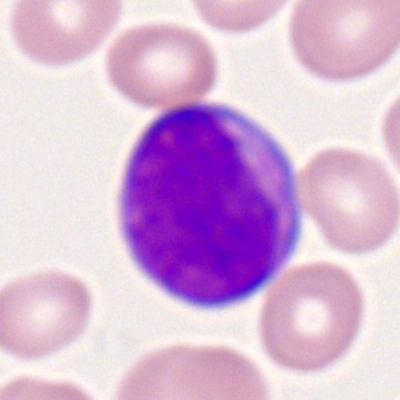 Peripheral blood film, cell at the center — myeloblast.